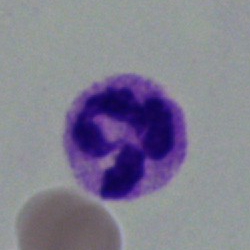 {"cell_type": "polymorphonuclear neutrophil", "lineage": "myeloid"}